Peripheral blood film · Romanowsky stain · cell of interest centered in the field — 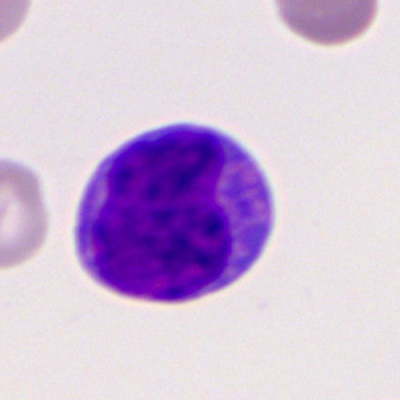

Impression — myeloid blast.